Bone marrow smear. Pappenheim-stained:
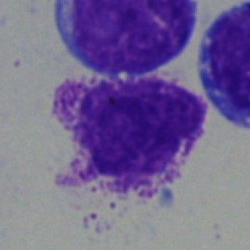
Specimen: bone marrow smear.
Cell: neutrophil (segmented).